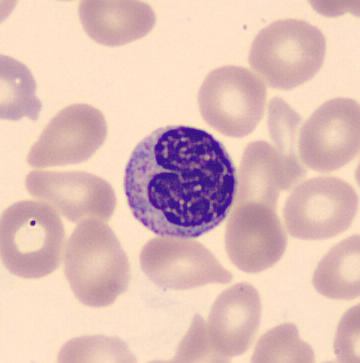Morphological class — metamyelocyte.